Bone marrow aspirate smear. MGG-stained — 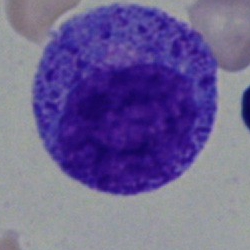
Morphology — progranulocyte.